Single-cell crop. 250×250 px. Bone marrow smear:
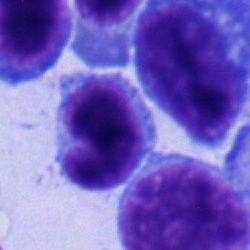
The morphological class is lymphocyte.